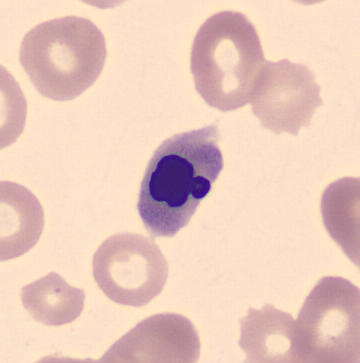

Classification: normoblast.